40× objective, oil immersion · bone marrow aspirate smear · MGG-stained
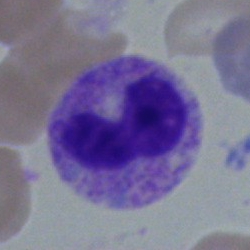Q: What type of cell is this?
A: This is a neutrophil (band).